250 by 250 pixels; bone marrow aspirate smear: 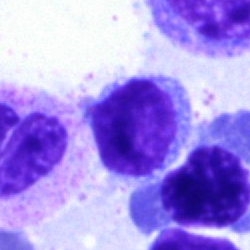Specimen: bone marrow aspirate smear.
Morphological class: lymphocyte.
Lineage: lymphoid.